May-Grünwald-Giemsa stain · bone marrow aspirate smear: 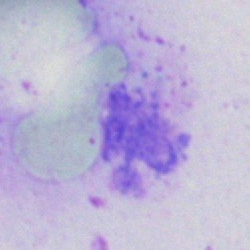Showing an artefact.